Bone marrow smear · brightfield, 40× oil-immersion objective.
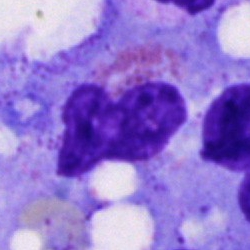 {"cell_type": "eosinophilic granulocyte", "lineage": "myeloid"}